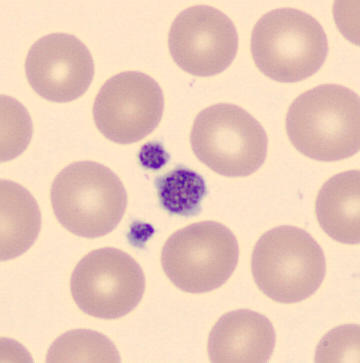
Image size 360×363; peripheral blood film; imaged on a CellaVision DM96 analyser. Cell type — platelet.